Bone marrow aspirate smear; May-Grünwald-Giemsa/Pappenheim stain.
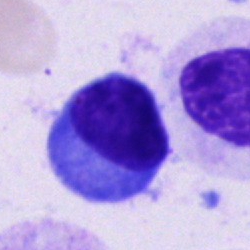Morphology — plasmacyte.